Brightfield microscopy, 40× oil immersion · 250×250 · bone marrow aspirate smear: 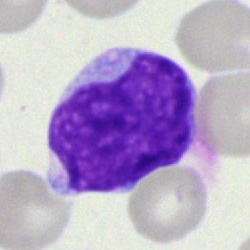

This is a blast.